Bone marrow smear — 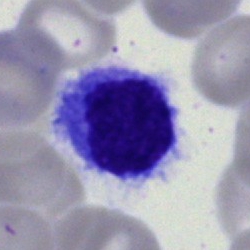
The cell shown is a lymphocyte.